Bone marrow smear: 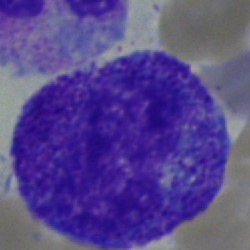
Promyelocyte.